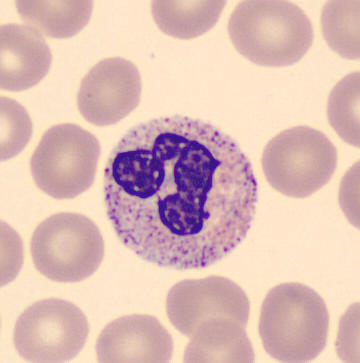

Peripheral blood smear. Cell — polymorphonuclear neutrophil.